40× objective, oil immersion; bone marrow aspirate smear: 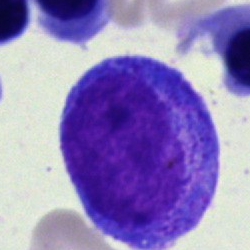
A progranulocyte.